Brightfield, 40× oil-immersion objective. Bone marrow aspirate smear. MGG-stained — 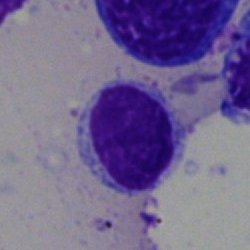

Specimen: bone marrow aspirate smear.
Morphological class: lymphocyte.
Lineage: lymphoid.